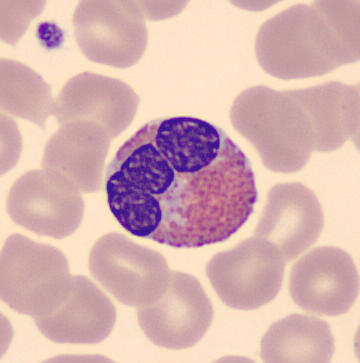 Q: What cell is this?
A: It is an eosinophilic granulocyte. Acquisition: Cropped around one cell · MGG-stained · peripheral blood film.